Bone marrow smear · 40× oil immersion
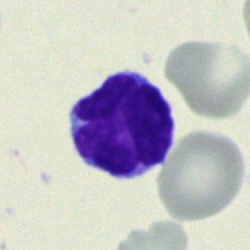
Q: What is the morphological classification of this cell?
A: It is a lymphocyte.